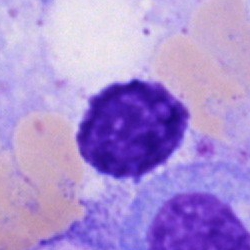 Cell type: artifact.